Bone marrow smear.
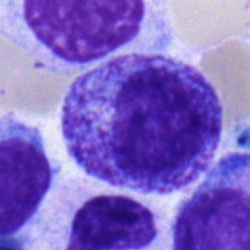

Impression — myelocyte.